Bone marrow smear
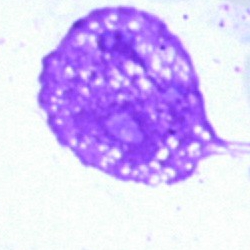

The cell shown is an artefact.